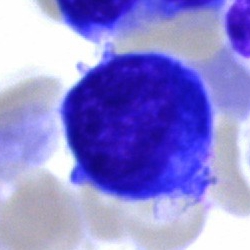 Q: What is the morphological classification of this cell?
A: It is a nucleated red cell.